Bone marrow smear. Single-cell crop: 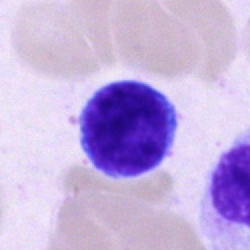Q: What cell is this?
A: Lymphocyte.